May-Grünwald-Giemsa stain; bone marrow aspirate smear; 250 by 250 pixels
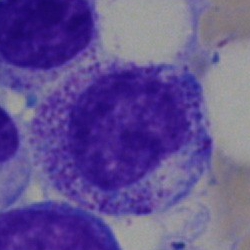Q: What cell is this?
A: A myelocyte.